250 by 250 pixels · bone marrow smear — 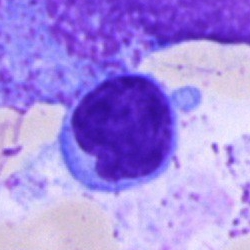 Classification = lymphocyte.